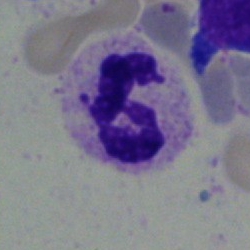
The cell is neutrophil (segmented).